Cell of interest centered in the field · bone marrow smear:
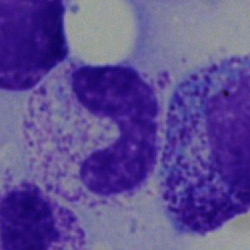

Cell: stab cell.